Bone marrow smear:
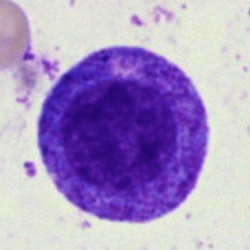
A myelocyte.